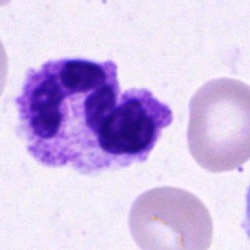
Cell — polymorphonuclear neutrophil.